Bone marrow aspirate smear:
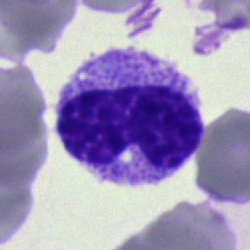 Specimen: bone marrow aspirate smear.
Morphological class: metamyelocyte.
Lineage: myeloid.